Bone marrow smear
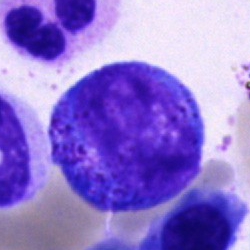 Cell type — progranulocyte.